Bone marrow aspirate smear: 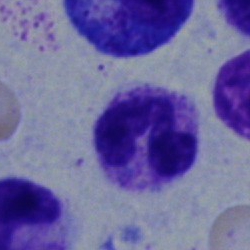Specimen: bone marrow smear.
Cell type: segmented neutrophil.